Bone marrow aspirate smear — 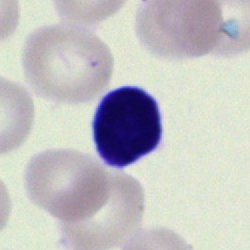
Lymphocyte.